Bone marrow aspirate smear.
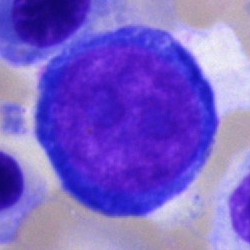 The cell type is pronormoblast.